Bone marrow smear · 250×250 px · May-Grünwald-Giemsa/Pappenheim stain
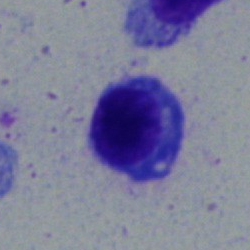Q: Identify the cell.
A: A lymphocyte.